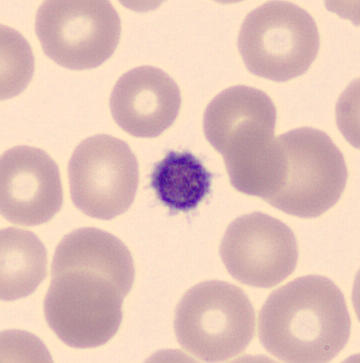 May Grünwald-Giemsa stain. Peripheral blood smear. Thrombocyte.